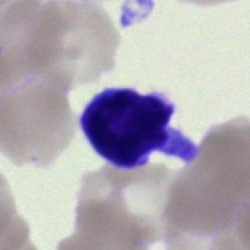

Impression → lymphocyte.